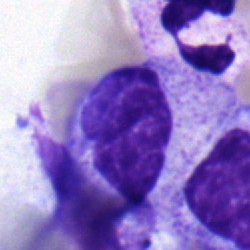

Q: What is the morphological classification of this cell?
A: Metamyelocyte.